Bone marrow smear; Pappenheim-stained; 250×250 px.
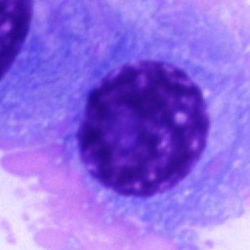
{"cell_type": "plasma cell", "lineage": "lymphoid"}